Bone marrow smear
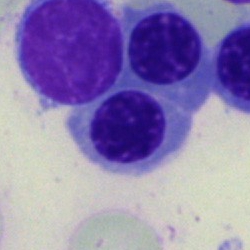Morphology → erythroblast.